Bone marrow aspirate smear. Brightfield microscopy, 40× oil immersion
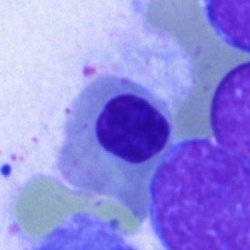Normoblast.